Image size 250×250 · bone marrow aspirate smear · May-Grünwald-Giemsa/Pappenheim stain — 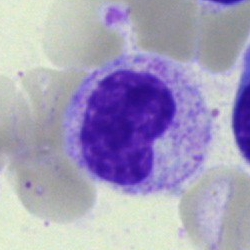 Morphology — metamyelocyte.